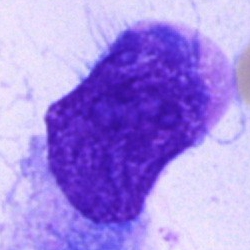An artifact.